Bone marrow smear — 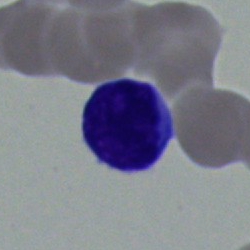 Specimen: bone marrow aspirate smear.
Morphological class: lymphocyte.